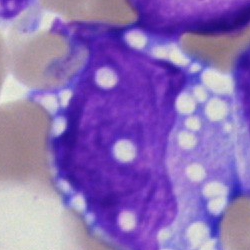

Impression → monocyte.